Bone marrow aspirate smear.
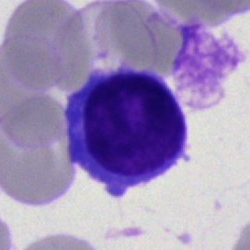
Specimen: bone marrow aspirate smear.
Classification: lymphocyte.
Lineage: lymphoid.